250×250. Bone marrow smear
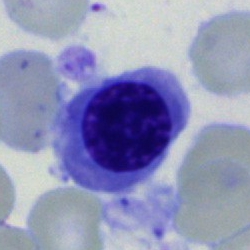 Classification — erythroblast.